Bone marrow aspirate smear:
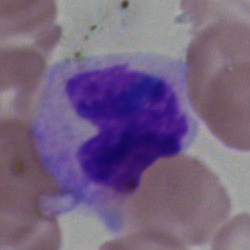 Cell: metamyelocyte.